Bone marrow aspirate smear
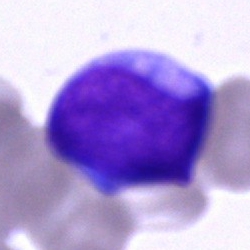 This is a blast.